Peripheral blood film; 100× oil immersion.
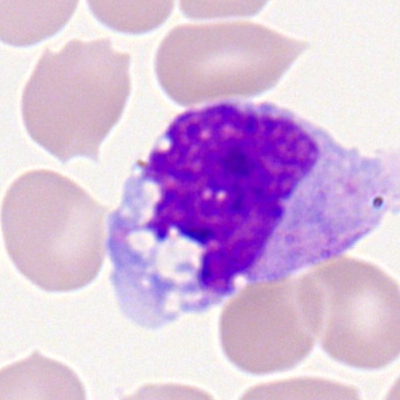 A monocyte.